MGG-stained; bone marrow aspirate smear; 250×250 px.
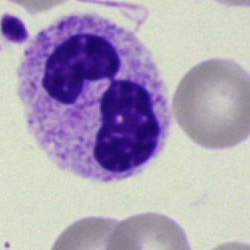Morphology consistent with a segmented neutrophil.